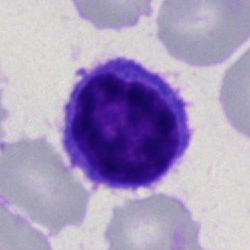
Cell: lymphocyte.